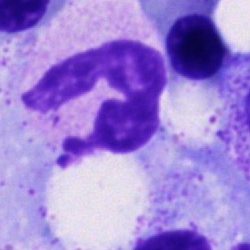 Specimen: bone marrow aspirate smear.
Classification: polymorphonuclear neutrophil.